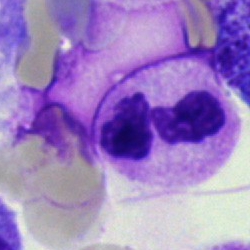 Bone marrow aspirate smear, cell at the center — neutrophil (segmented).